Bone marrow aspirate smear; 250×250: 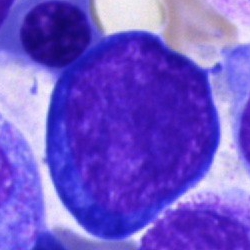

Q: Which cell type is shown here?
A: Proerythroblast.